Bone marrow smear
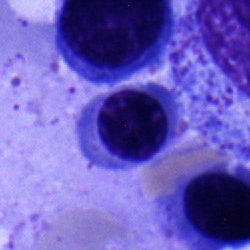
Classification = erythroblast.